Bone marrow smear. Cropped around one cell:
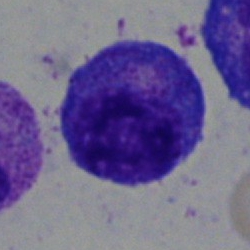

Morphological class: promyelocyte.